May-Grünwald-Giemsa/Pappenheim stain · bone marrow smear
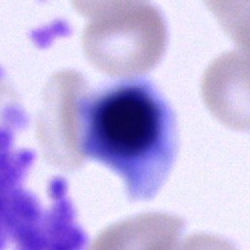

Q: What is shown here?
A: An unidentifiable cell.